Bone marrow smear: 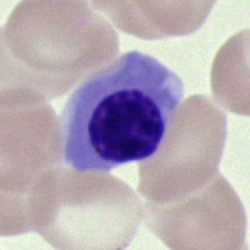Q: Which cell type is shown here?
A: This is a nucleated red blood cell.